250×250 · bone marrow smear:
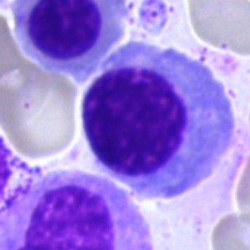 Impression — normoblast.